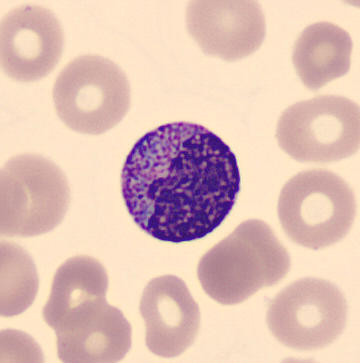

Classification = metamyelocyte.

Peripheral blood film; single-cell crop.